Bone marrow aspirate smear: 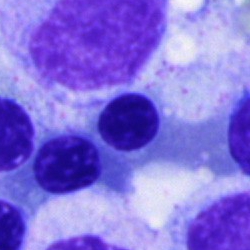

Q: Which cell type is shown here?
A: It is a nucleated red blood cell.